Bone marrow aspirate smear; May-Grünwald-Giemsa stain
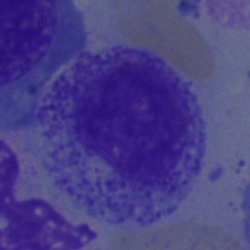Q: What type of cell is this?
A: A myelocyte.